Bone marrow smear:
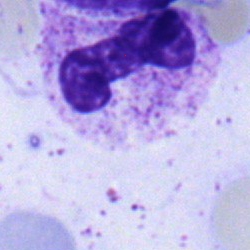Cell type: band-form neutrophil.